250×250; May-Grünwald-Giemsa/Pappenheim stain; bone marrow aspirate smear — 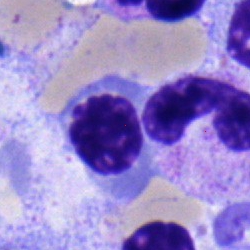 Nucleated red blood cell.